Bone marrow aspirate smear.
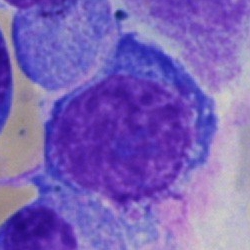 This is an artifact.